May-Grünwald-Giemsa stain. Bone marrow aspirate smear. Image size 250×250
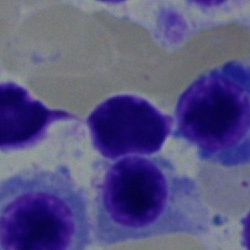
Cell — normoblast.